Cell of interest centered in the field · bone marrow aspirate smear — 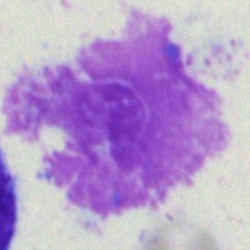
Cell type — artifact.